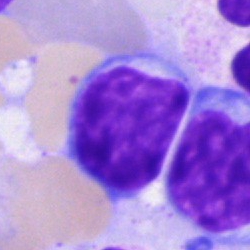

Impression — lymphocyte.